Bone marrow smear: 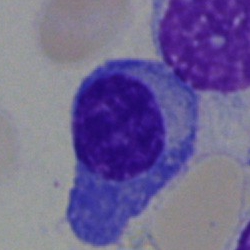Morphology consistent with a plasma cell.